Bone marrow aspirate smear — 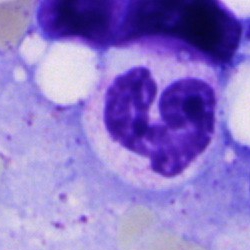A polymorphonuclear neutrophil.